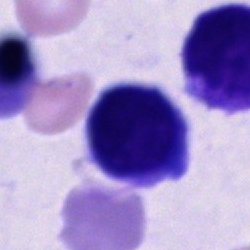Morphology consistent with an unidentifiable cell.